Bone marrow aspirate smear. Cropped around one cell: 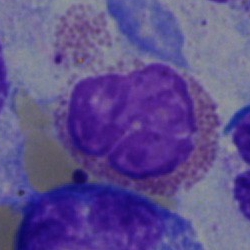

Q: What cell is this?
A: It is an eosinophil.